Bone marrow aspirate smear:
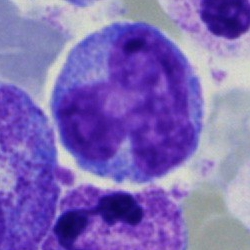 The cell shown is a monocyte.